Peripheral blood film. Romanowsky stain.
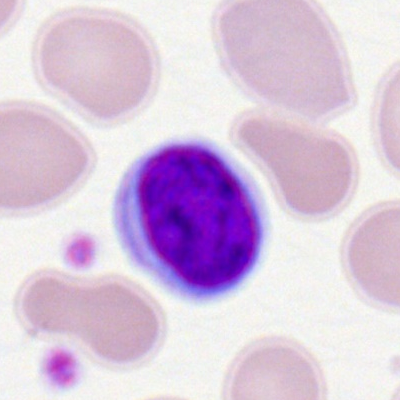
Impression — lymphocyte.